Image size 250×250 · 40× objective, oil immersion · bone marrow smear: 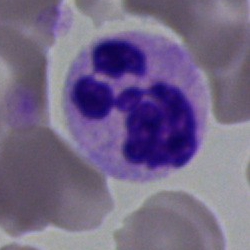

Specimen: bone marrow smear.
Morphological class: segmented neutrophil.